Bone marrow aspirate smear
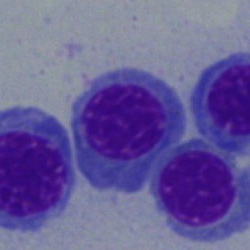

The cell shown is an erythroblast.